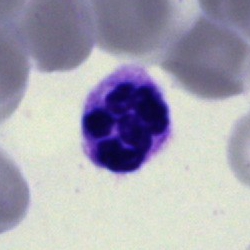 This is a segmented neutrophil.